Brightfield microscopy, 40× oil immersion; May-Grünwald-Giemsa/Pappenheim stain; bone marrow aspirate smear.
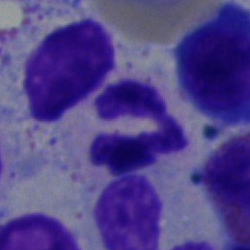

Showing a neutrophil (segmented).